Brightfield microscopy, 40× oil immersion. Cell of interest centered in the field. Bone marrow smear:
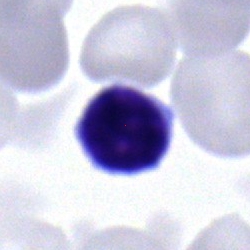 This is a lymphocyte.